Brightfield microscopy, 40× oil immersion; cell of interest centered in the field; bone marrow aspirate smear: 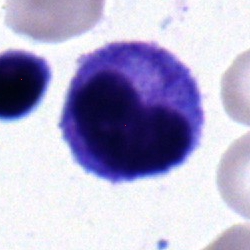
The morphological class is progranulocyte.